250 by 250 pixels; bone marrow smear
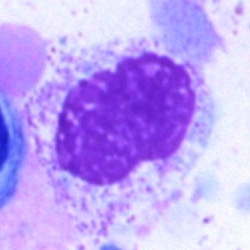This is an artifact.